Bone marrow aspirate smear. Cell of interest centered in the field. May-Grünwald-Giemsa stain
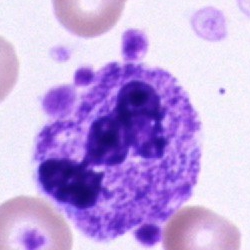 A polymorphonuclear neutrophil.